Bone marrow smear.
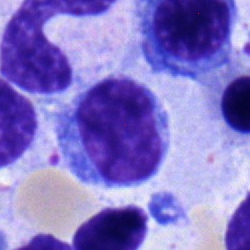 Specimen: bone marrow aspirate smear.
Classification: lymphocyte.